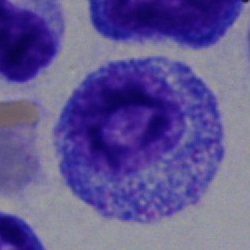Impression → myelocyte.